Bone marrow aspirate smear; 250×250.
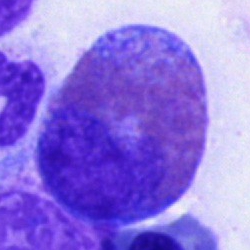 The classification is eosinophil.